Bone marrow smear; cell of interest centered in the field: 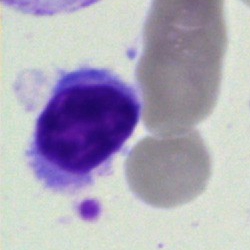

Specimen: bone marrow smear.
Cell: lymphocyte.
Lineage: lymphoid.